Peripheral blood smear
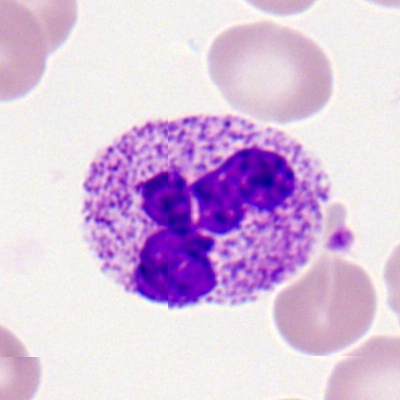

Classification = segmented neutrophil.